Bone marrow smear; 250 by 250 pixels:
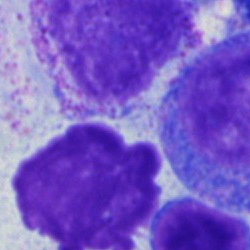Artefact.